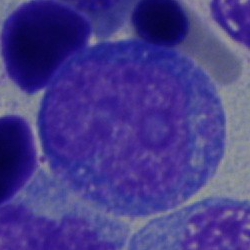Specimen: bone marrow aspirate smear.
Classification: blast.